Cell of interest centered in the field · bone marrow smear:
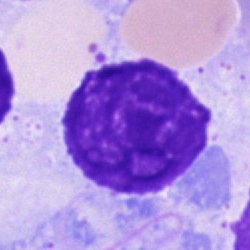
Cell: artefact.